Bone marrow smear — 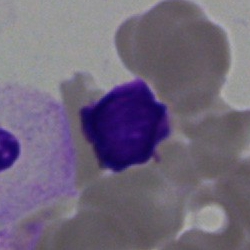
Artefact.